100× oil immersion, 14.14 px/µm; peripheral blood smear
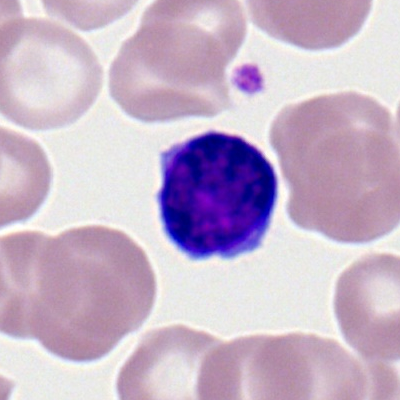 Morphology — typical lymphocyte.